Bone marrow smear; image size 250×250
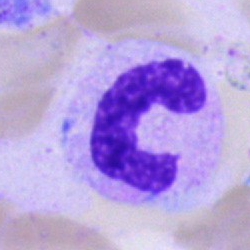 Morphological class — band-form neutrophil.